Bone marrow aspirate smear — 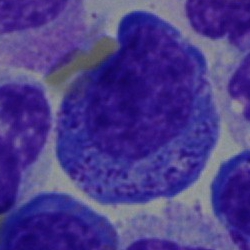 The cell shown is a promyelocyte.